Bone marrow smear.
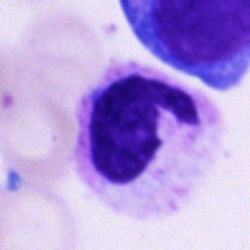Cell type — neutrophil (segmented).